Bone marrow smear.
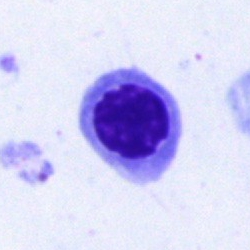
Cell: erythroblast.